Bone marrow aspirate smear:
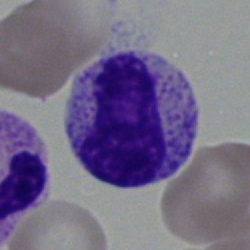 Q: What cell is this?
A: Metamyelocyte.